40× objective, oil immersion; bone marrow aspirate smear; 250×250
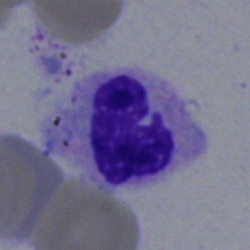Q: What type of cell is this?
A: Polymorphonuclear neutrophil.